Bone marrow smear. Brightfield microscopy, 40× oil immersion:
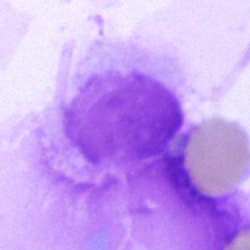

The classification is artefact.